Bone marrow aspirate smear:
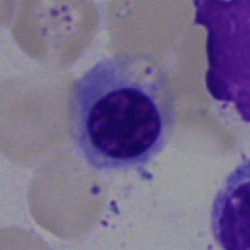Normoblast.